Bone marrow aspirate smear; May-Grünwald-Giemsa stain; brightfield, 40× oil-immersion objective.
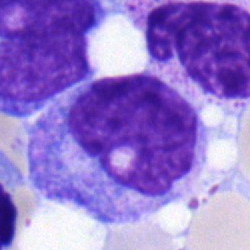A promyelocyte.